Bone marrow aspirate smear:
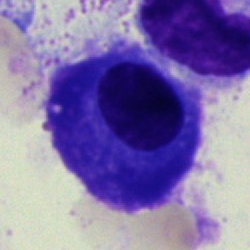

Morphology — plasma cell.